Bone marrow aspirate smear. 250×250
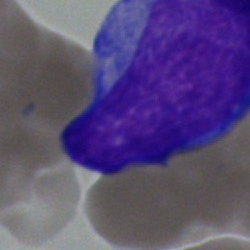
Showing a blast cell.